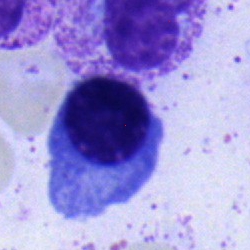 Cell at the center identified as a normoblast.